Bone marrow smear.
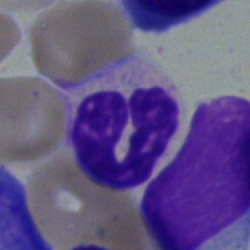

Impression → stab cell.